Bone marrow aspirate smear; 250 by 250 pixels.
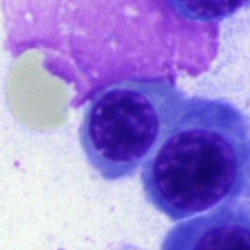Impression → nucleated red cell.